Peripheral blood smear
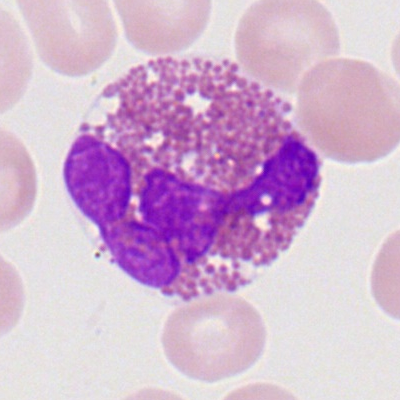

Q: Which cell type is shown here?
A: Eosinophilic granulocyte.